Brightfield microscopy, 40× oil immersion · MGG-stained · bone marrow smear
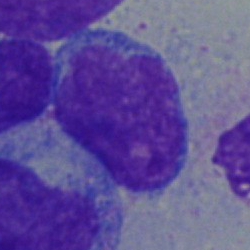
Blast.